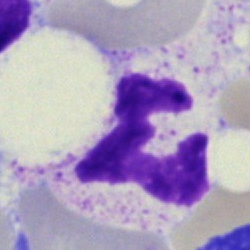Q: What cell is this?
A: It is a polymorphonuclear neutrophil.